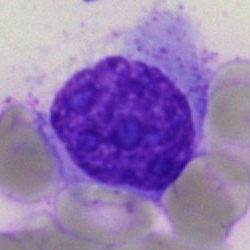

{"cell_type": "artefact"}